Bone marrow aspirate smear; single-cell crop; 250×250:
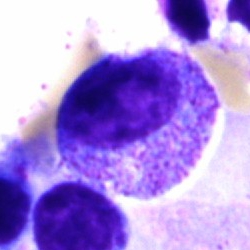

The cell shown is a progranulocyte.